Bone marrow smear: 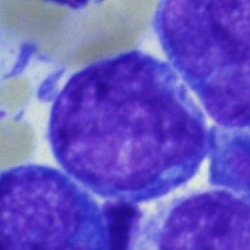Morphological class: blast cell.